Bone marrow smear; MGG-stained.
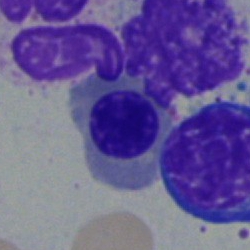
Showing a normoblast.